Brightfield, 40× oil-immersion objective · bone marrow smear.
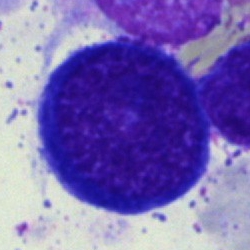

Cell type — normoblast.